May-Grünwald-Giemsa/Pappenheim stain; 40× oil immersion; bone marrow smear:
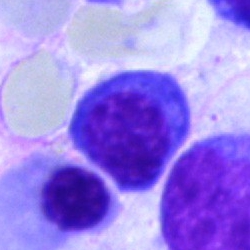

Morphology consistent with an erythroblast.